Bone marrow aspirate smear:
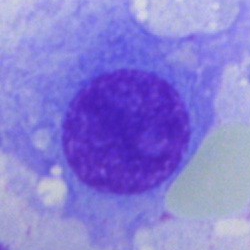Q: What is shown here?
A: It is an artefact.